Bone marrow smear
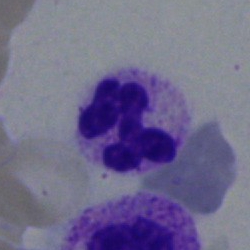

Morphology consistent with a neutrophil (segmented).